Peripheral blood smear:
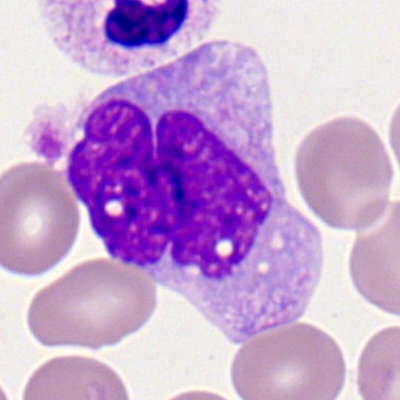

Morphological class — monocyte.